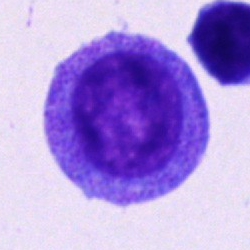Morphology consistent with a promyelocyte.